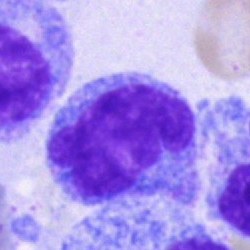

Cell type = monocyte.